Bone marrow smear · cell of interest centered in the field — 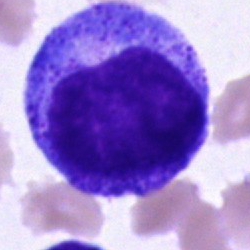
A progranulocyte.